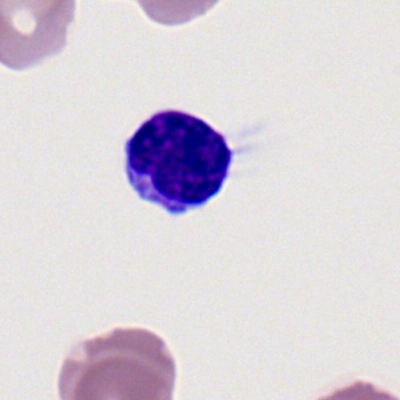
Peripheral blood film, cell at the center — typical lymphocyte.